Bone marrow smear.
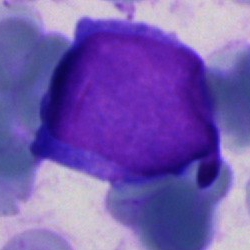

This is a blast.